250×250. Bone marrow aspirate smear — 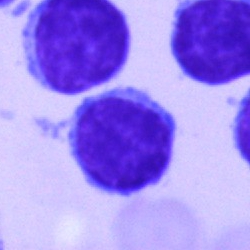

Q: What cell is this?
A: Lymphocyte.